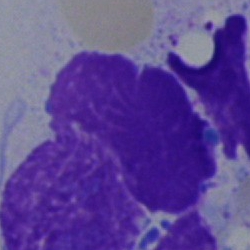Morphology — artifact.